Cropped around one cell; bone marrow aspirate smear: 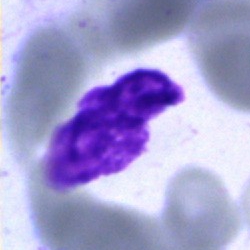

Showing an artifact.